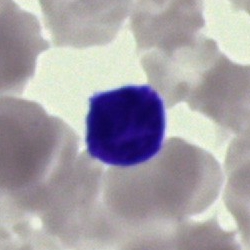 This is an unidentifiable cell.